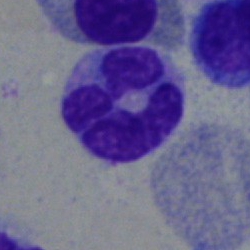

{"cell_type": "monocyte", "lineage": "myeloid"}